Brightfield microscopy, 40× oil immersion · MGG-stained · bone marrow aspirate smear: 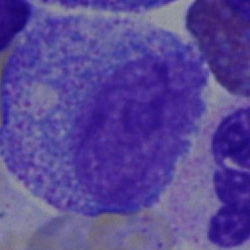 Progranulocyte.